Bone marrow aspirate smear:
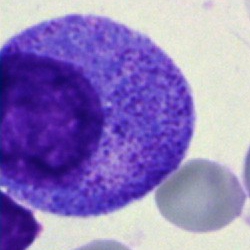

This is a myelocyte.